Brightfield, 40× oil-immersion objective; bone marrow aspirate smear; MGG-stained:
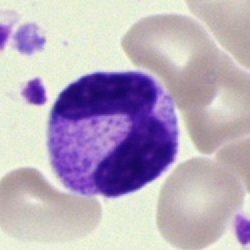

Q: What is shown here?
A: Neutrophil (band).